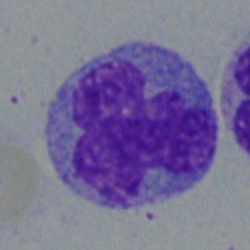Cell = monocyte.